Peripheral blood film · Romanowsky stain.
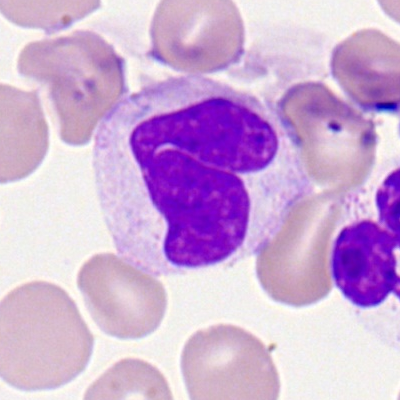 Polymorphonuclear neutrophil.